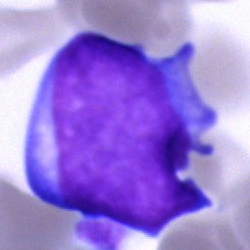Single-cell crop from a bone marrow smear: blast.